Peripheral blood smear.
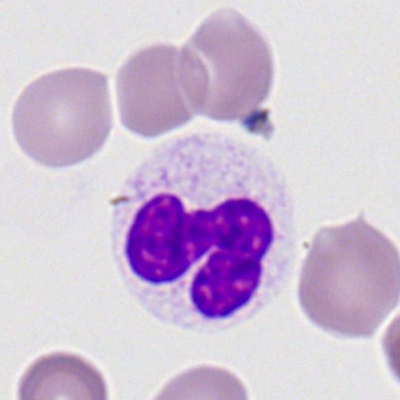 Specimen: peripheral blood film.
Cell type: neutrophil (segmented).
Lineage: myeloid.